Bone marrow aspirate smear · 250 by 250 pixels · May-Grünwald-Giemsa/Pappenheim stain.
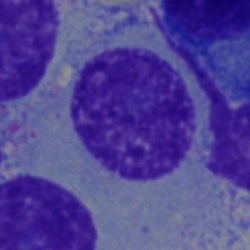 {"cell_type": "plasmacyte", "lineage": "lymphoid"}